Bone marrow smear:
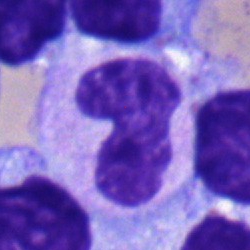Impression — band-form neutrophil.